MGG-stained. Bone marrow aspirate smear
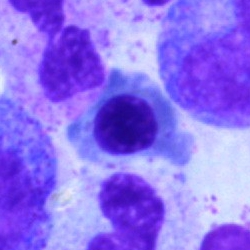
Cell type — erythroblast.